Bone marrow smear: 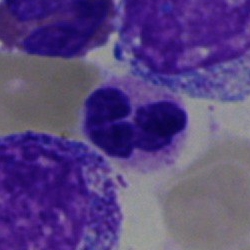

Segmented neutrophil.